Bone marrow aspirate smear.
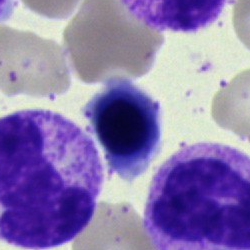
Morphology → nucleated red blood cell.